Bone marrow smear.
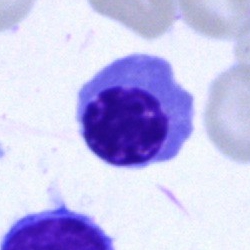
A nucleated red blood cell.